Image size 250×250; bone marrow aspirate smear — 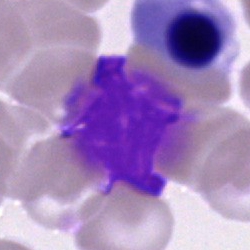 Artefact.